Brightfield microscopy, 40× oil immersion · bone marrow aspirate smear: 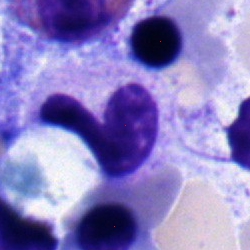

Specimen: bone marrow aspirate smear.
Cell type: band neutrophil.
Lineage: myeloid.